Bone marrow aspirate smear.
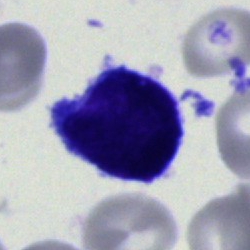Impression → blast.